Bone marrow aspirate smear: 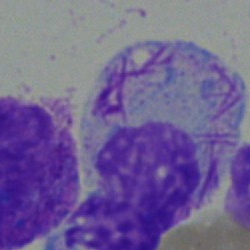
Morphology → cell with bundled Auer rods.